250 by 250 pixels · bone marrow smear:
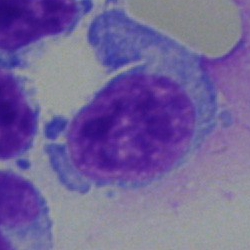 Q: Identify the cell.
A: It is a lymphocyte.